Bone marrow aspirate smear · 40× objective, oil immersion: 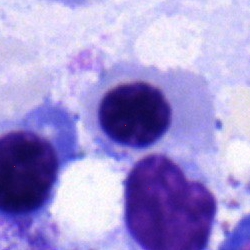Q: What cell is this?
A: A normoblast.